Single-cell crop · bone marrow aspirate smear · brightfield microscopy, 40× oil immersion:
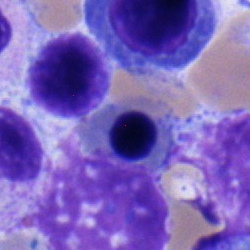 Cell type — nucleated red cell.